Bone marrow smear.
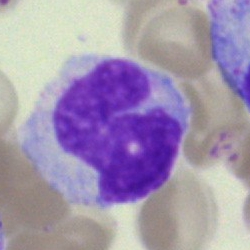Cell type = monocyte.